MGG-stained · bone marrow smear: 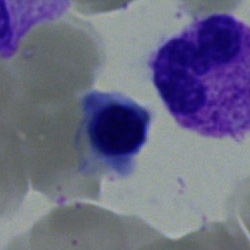

Specimen: bone marrow smear.
Cell: nucleated red blood cell.
Lineage: erythroid.